Bone marrow smear.
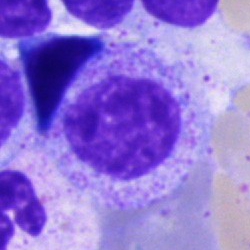Showing a myelocyte.